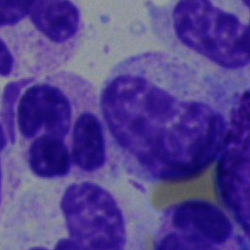Impression → neutrophil (segmented).